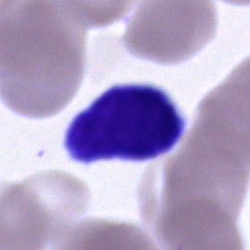
Specimen: bone marrow smear.
Cell: lymphocyte.